40× objective, oil immersion; bone marrow aspirate smear
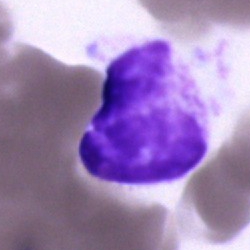Classification: unidentifiable cell.